Bone marrow aspirate smear — 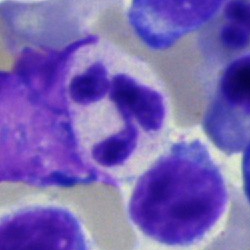
Morphological class — polymorphonuclear neutrophil.